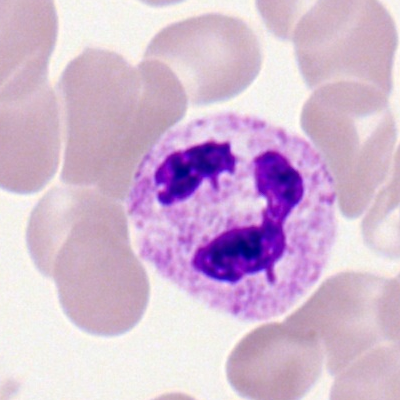 {"cell_type": "neutrophil (segmented)", "lineage": "myeloid"}